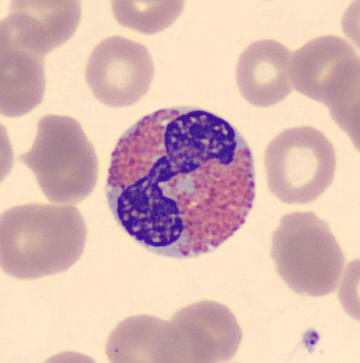

Morphology consistent with an eosinophilic granulocyte.

Image: Cropped around one cell · peripheral blood film · imaged on a CellaVision DM96 analyser.